MGG-stained. Bone marrow aspirate smear. 40× oil immersion
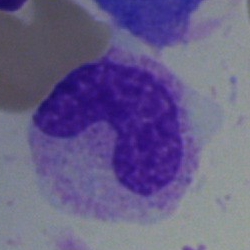

Q: What is shown here?
A: Band-form neutrophil.